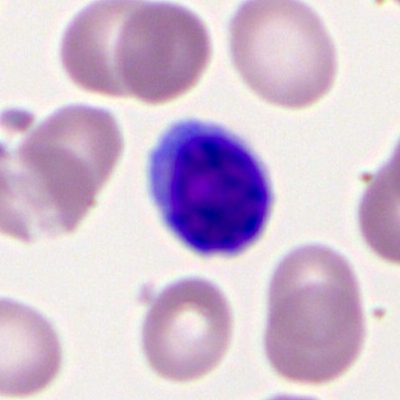Morphology — typical lymphocyte.